Bone marrow smear:
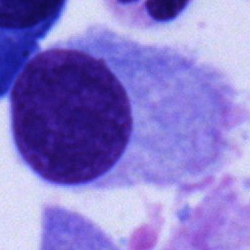 This is a plasma cell.